250×250 px. Bone marrow aspirate smear. 40× objective, oil immersion
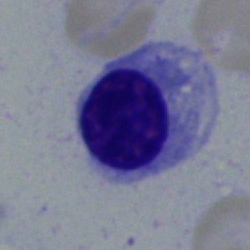
Classification: erythroblast.